Bone marrow smear
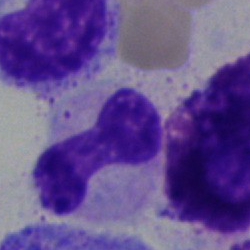
A band neutrophil.